Bone marrow smear: 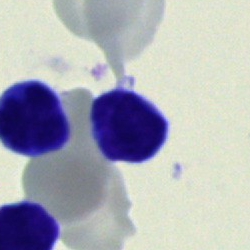

The cell is lymphocyte.